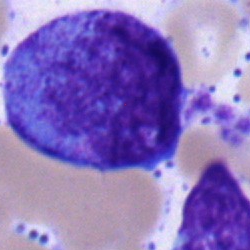
A progranulocyte.